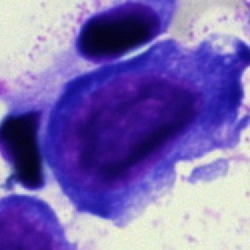
Impression — nucleated red blood cell.